Bone marrow smear · field centered on one cell — 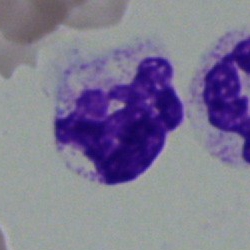 The cell type is polymorphonuclear neutrophil.